Bone marrow smear
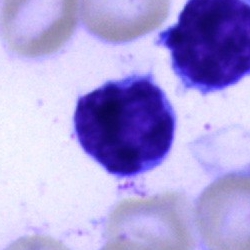 Specimen: bone marrow aspirate smear.
Cell type: lymphocyte.